Bone marrow smear.
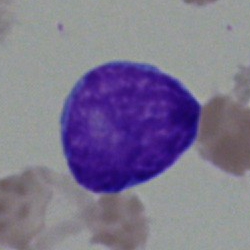
Q: What is shown here?
A: It is a blast.